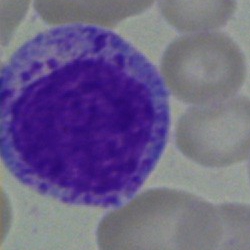The classification is myelocyte.